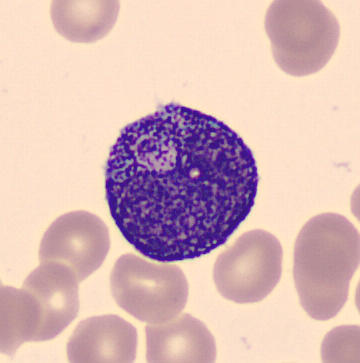
Image: May Grünwald-Giemsa stain; peripheral blood film. Morphology → promyelocyte.